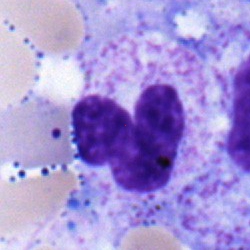 Showing a band-form neutrophil.